Bone marrow smear: 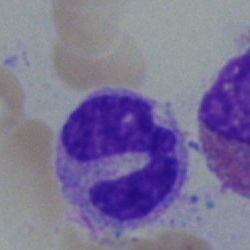

Classification — polymorphonuclear neutrophil.